Cell of interest centered in the field · bone marrow smear · 250 by 250 pixels
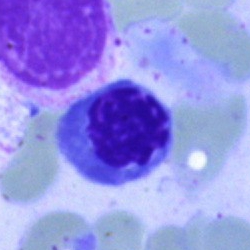This is an erythroblast.